Bone marrow aspirate smear
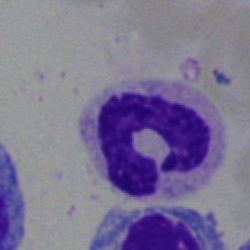 The cell shown is a segmented neutrophil.